Bone marrow aspirate smear:
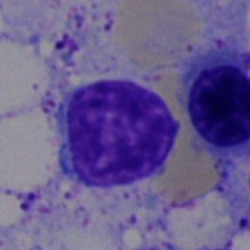
Cell at the center identified as a lymphocyte.